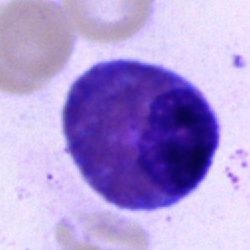

Q: What cell is this?
A: This is an eosinophilic granulocyte.